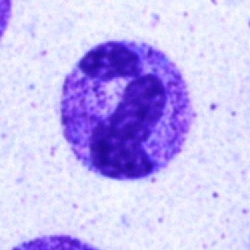Morphological class — neutrophil (segmented).